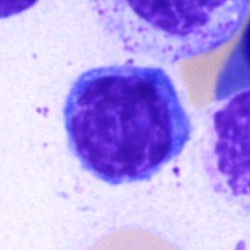
Specimen: bone marrow aspirate smear.
Classification: lymphocyte.
Lineage: lymphoid.